Peripheral blood film — 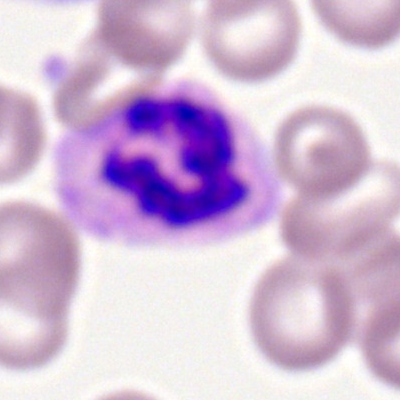Specimen: peripheral blood smear.
Morphological class: segmented neutrophil.